Peripheral blood smear · image size 400×400 · Romanowsky-type stain.
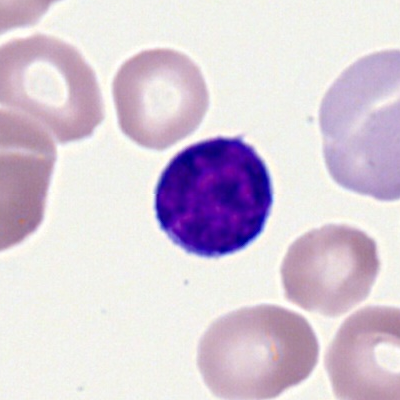 Morphological class: lymphocyte.